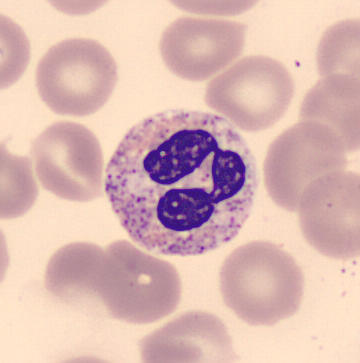Image: Peripheral blood film · 360×363 px.

Impression → neutrophil (segmented).